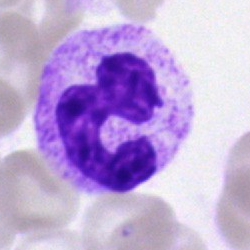The classification is segmented neutrophil.